40× objective, oil immersion. Bone marrow smear
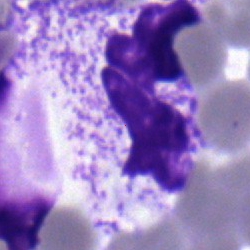
This is a neutrophil (segmented).